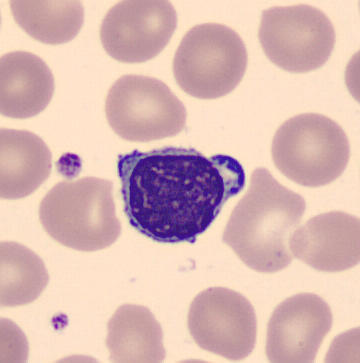

Image: Peripheral blood film; May Grünwald-Giemsa stain.
Impression → lymphocyte.